Bone marrow aspirate smear: 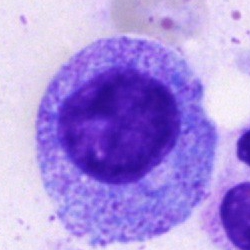The cell shown is a progranulocyte.